Bone marrow aspirate smear · May-Grünwald-Giemsa stain.
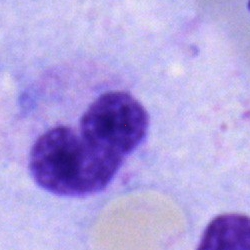Specimen: bone marrow smear.
Cell: neutrophil (band).